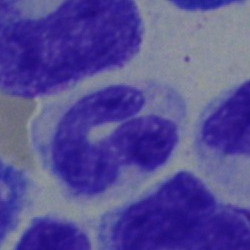
Q: What is the morphological classification of this cell?
A: Stab cell.